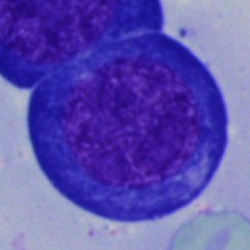Q: Identify the cell.
A: A nucleated red blood cell.